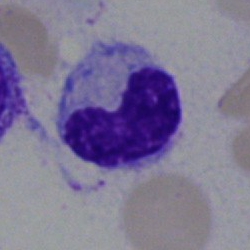

Morphological class: stab cell.